Bone marrow smear: 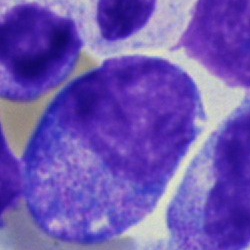 Specimen: bone marrow aspirate smear.
Cell type: progranulocyte.
Lineage: myeloid.